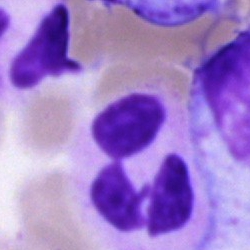 A polymorphonuclear neutrophil on a bone marrow smear.